Bone marrow smear.
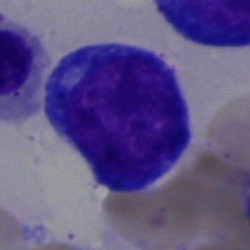Impression → erythroblast.